Bone marrow smear.
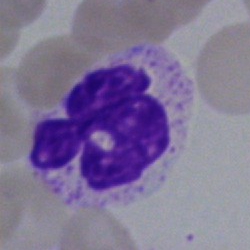 Morphology — polymorphonuclear neutrophil.